Image size 250×250 · bone marrow smear
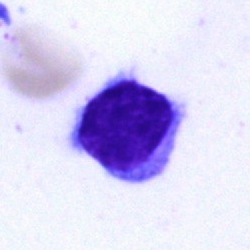 Cell type — lymphocyte.